Bone marrow aspirate smear: 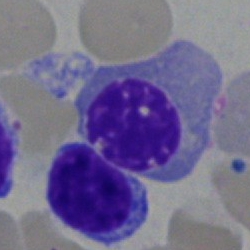
Morphological class = nucleated red cell.